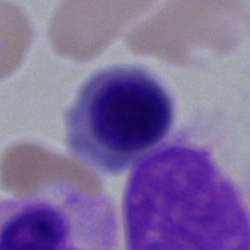The classification is erythroblast.